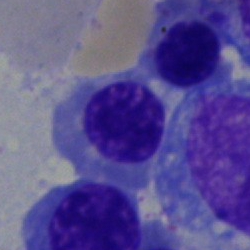 The cell is nucleated red cell.